Field centered on one cell · bone marrow smear · 250×250 px — 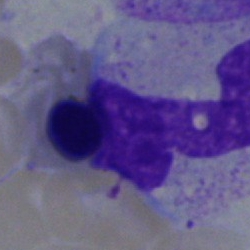

Normoblast.